Bone marrow aspirate smear: 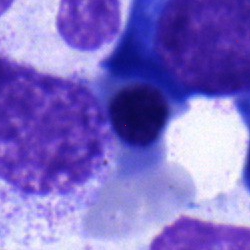 Cell type — nucleated red cell.